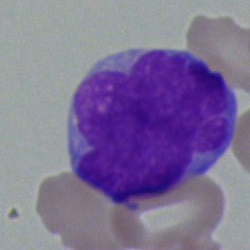
Cell: blast.